Brightfield, 40× oil-immersion objective · image size 250×250 · bone marrow aspirate smear: 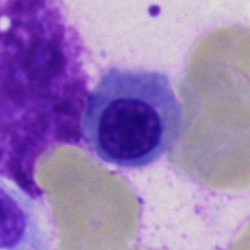

Nucleated red blood cell.